Image size 250×250; field centered on one cell; bone marrow aspirate smear — 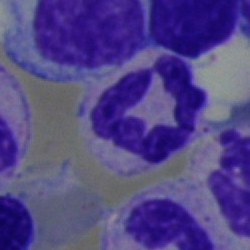

Impression — polymorphonuclear neutrophil.